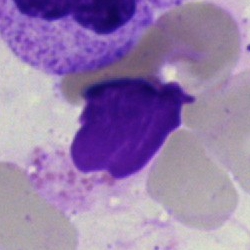

Q: What is shown here?
A: Artifact.